40× objective, oil immersion; bone marrow smear.
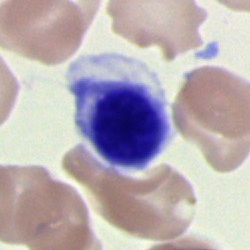
Cell at the center identified as an artefact.